Bone marrow smear
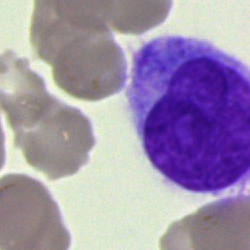 The cell type is blast cell.